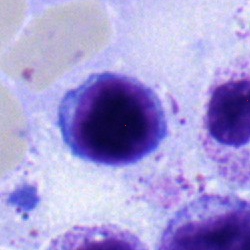

Specimen: bone marrow aspirate smear.
Cell type: lymphocyte.
Lineage: lymphoid.